Bone marrow aspirate smear. Pappenheim-stained: 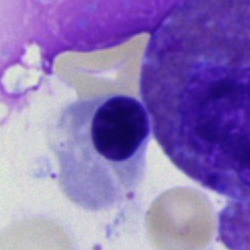
The morphological class is normoblast.